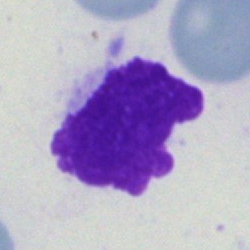

Bone marrow smear showing an artifact.